Bone marrow smear: 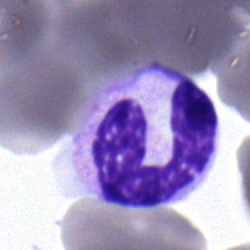

Morphological class: segmented neutrophil.